Bone marrow smear.
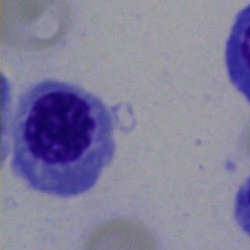
This is a nucleated red blood cell.